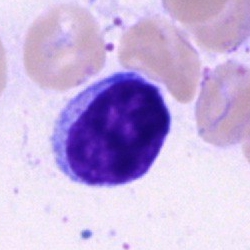 Single-cell crop from a bone marrow smear: lymphocyte.